Bone marrow smear — 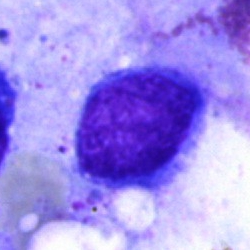
{"cell_type": "lymphocyte", "lineage": "lymphoid"}